Bone marrow smear — 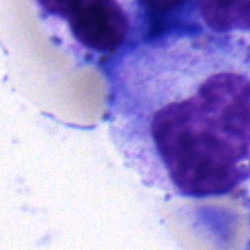 Morphological class: neutrophil (band).